Cell of interest centered in the field · bone marrow smear — 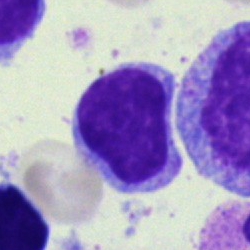

A lymphocyte.